Bone marrow aspirate smear.
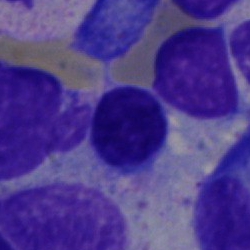
Morphology → lymphocyte.